40× objective, oil immersion. Bone marrow smear: 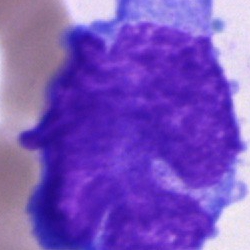

Q: Which cell type is shown here?
A: Blast cell.